Bone marrow smear:
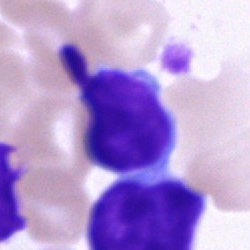

Morphological class — lymphocyte.